Bone marrow aspirate smear:
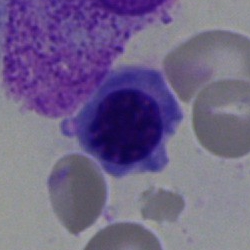 Classification = normoblast.